Bone marrow aspirate smear
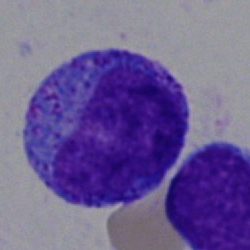

Specimen: bone marrow smear.
Cell type: progranulocyte.
Lineage: myeloid.